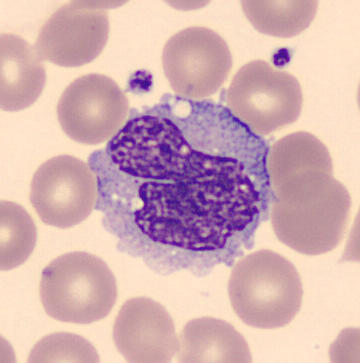Q: What is shown here?
A: Monocyte.